Bone marrow aspirate smear. May-Grünwald-Giemsa/Pappenheim stain. Brightfield microscopy, 40× oil immersion.
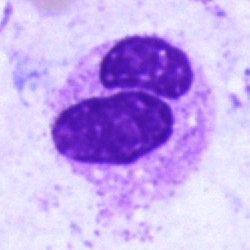Q: Identify the cell.
A: This is a neutrophil (segmented).